Bone marrow aspirate smear.
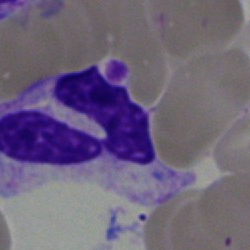

This is a segmented neutrophil.